Pappenheim-stained · bone marrow aspirate smear
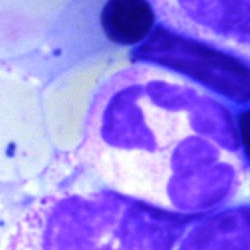

{"cell_type": "segmented neutrophil", "lineage": "myeloid"}